Bone marrow smear.
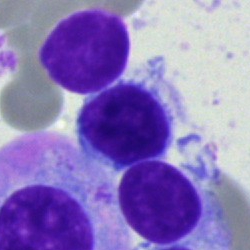This is a lymphocyte.